Bone marrow smear; brightfield microscopy, 40× oil immersion; May-Grünwald-Giemsa/Pappenheim stain:
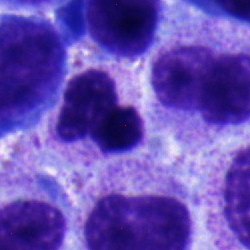 A segmented neutrophil.